Bone marrow smear — 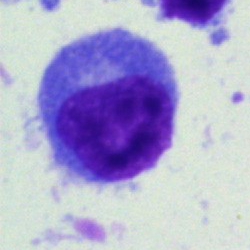Morphological class — plasma cell.